Bone marrow aspirate smear — 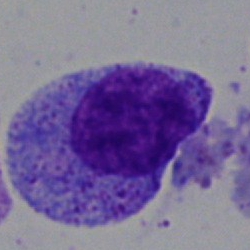
Specimen: bone marrow aspirate smear.
Cell: progranulocyte.